Image size 250×250; 40× oil immersion; bone marrow smear.
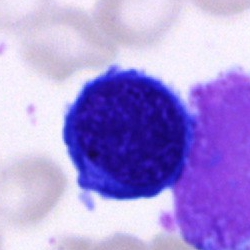

Showing an erythroblast.